Cropped around one cell · bone marrow smear — 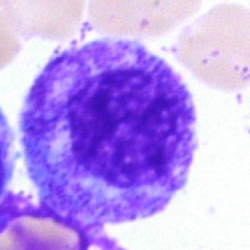Specimen: bone marrow smear.
Cell: myelocyte.
Lineage: myeloid.